Bone marrow smear
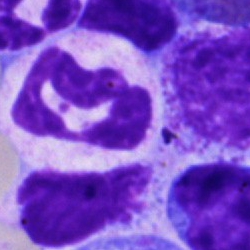
{"cell_type": "eosinophil", "lineage": "myeloid"}